Bone marrow aspirate smear:
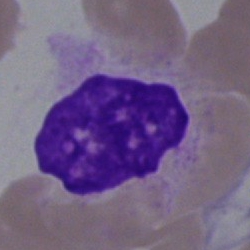Specimen: bone marrow aspirate smear.
Cell type: artifact.